Peripheral blood smear — 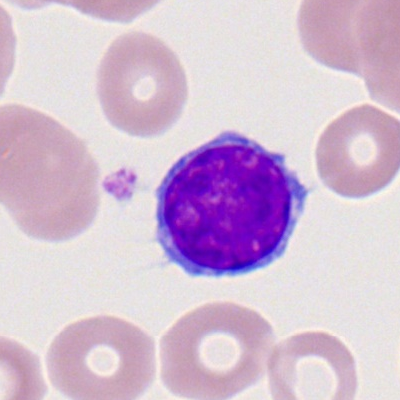

Specimen: peripheral blood film.
Classification: lymphocyte.
Lineage: lymphoid.